Bone marrow smear; May-Grünwald-Giemsa/Pappenheim stain.
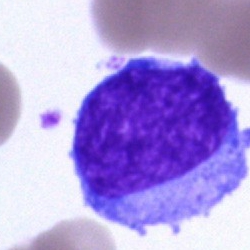
Cell at the center identified as a blast.